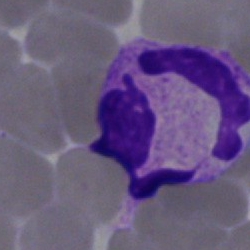 Morphology — neutrophil (segmented).